Bone marrow smear: 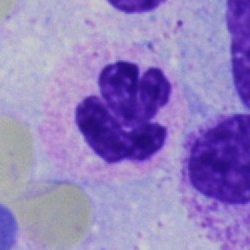Morphology — neutrophil (segmented).